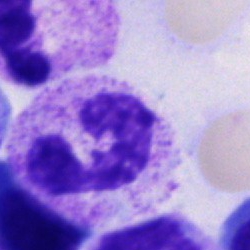
Q: Which cell type is shown here?
A: Band-form neutrophil.